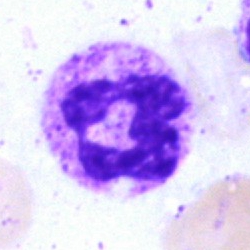 This is a segmented neutrophil.